Bone marrow smear
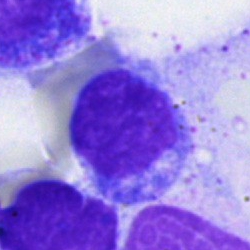
Morphological class — lymphocyte.